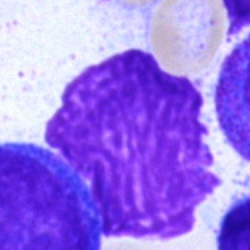
The cell is artefact.